Bone marrow smear:
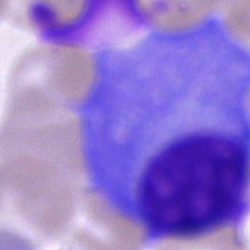
Morphology — plasma cell.